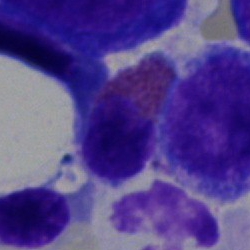

Q: What cell is this?
A: Eosinophilic granulocyte.